Bone marrow smear
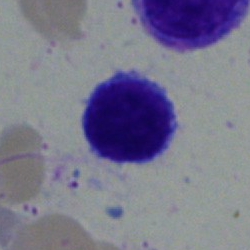 Cell — lymphocyte.